400 by 400 pixels; peripheral blood film; 100× oil immersion.
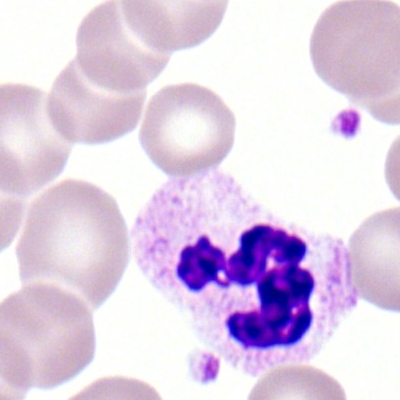
Specimen: peripheral blood smear.
Morphological class: neutrophil (segmented).
Lineage: myeloid.